Bone marrow aspirate smear:
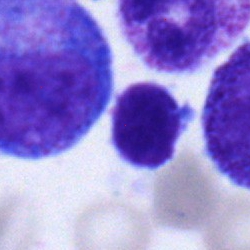 Impression → lymphocyte.